Bone marrow aspirate smear
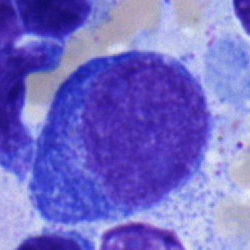

Morphology — progranulocyte.